MGG-stained · bone marrow aspirate smear · 250×250 px: 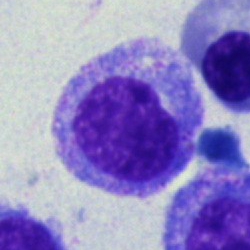Q: Which cell type is shown here?
A: A myelocyte.